Bone marrow aspirate smear:
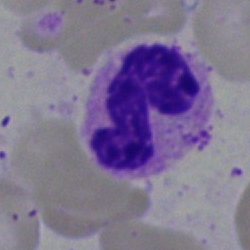
Q: What cell is this?
A: It is a segmented neutrophil.